Bone marrow smear:
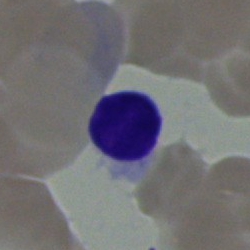 Q: Identify the cell.
A: Lymphocyte.